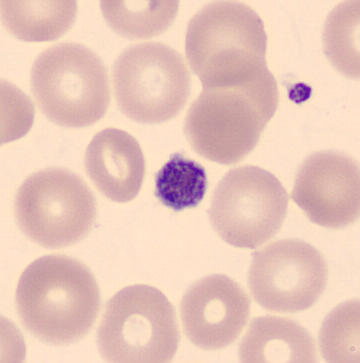

Q: What is this?
A: A platelet.

Preparation: Image size 360×363. Peripheral blood smear.